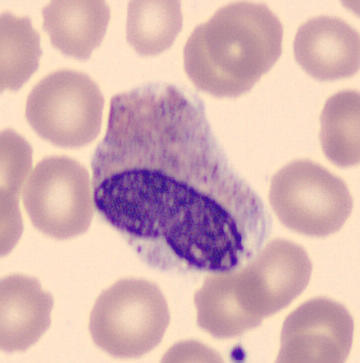 Preparation: Cropped around one cell.

Specimen: peripheral blood film.
Morphological class: metamyelocyte.